Bone marrow smear: 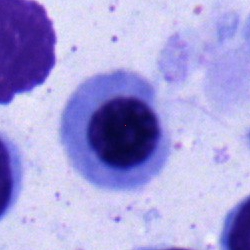
This is an erythroblast.